Bone marrow smear · cropped around one cell:
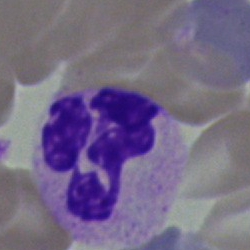 Neutrophil (segmented).